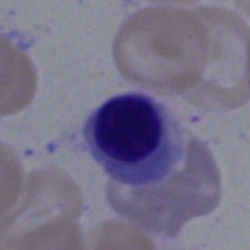 {"cell_type": "nucleated red cell"}